Bone marrow smear:
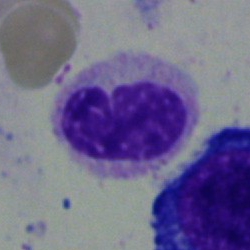 The morphological class is neutrophil (band).